Bone marrow aspirate smear:
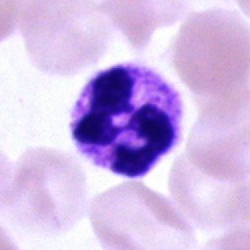This is a segmented neutrophil.